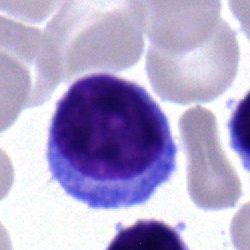 Cell — lymphocyte.